Bone marrow smear: 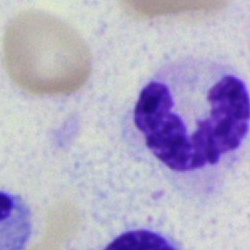

Neutrophil (segmented).